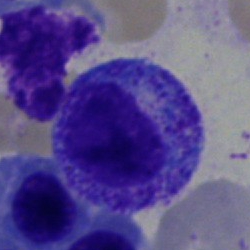Cell type: myelocyte.